Bone marrow smear: 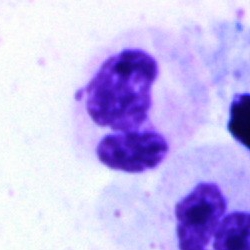Morphological class — neutrophil (segmented).